Bone marrow smear:
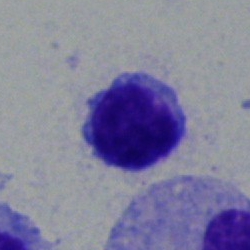
{"cell_type": "lymphocyte", "lineage": "lymphoid"}